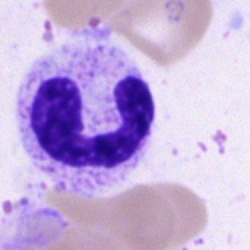

Cell at the center identified as a neutrophil (band).